May-Grünwald-Giemsa stain · bone marrow aspirate smear
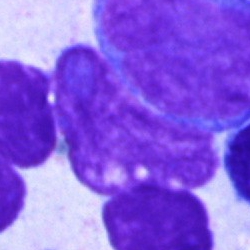Specimen: bone marrow aspirate smear.
Classification: artifact.